Bone marrow aspirate smear. 40× oil immersion
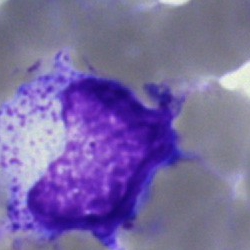Impression → promyelocyte.